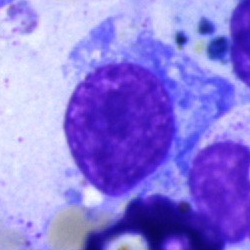
A plasmacyte.